40× objective, oil immersion. Bone marrow smear:
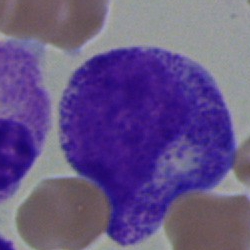
The cell shown is a myelocyte.